Bone marrow aspirate smear — 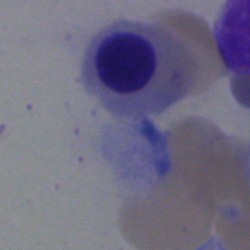

Morphology consistent with a nucleated red blood cell.